Peripheral blood film; brightfield, 100× oil-immersion objective
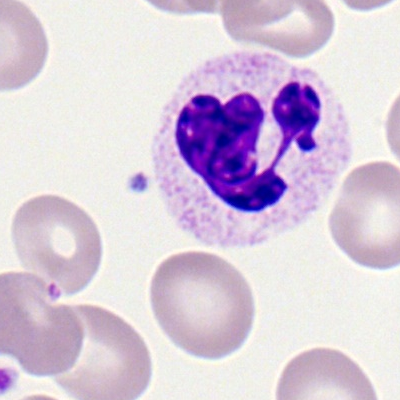 Morphology consistent with a polymorphonuclear neutrophil.